40× objective, oil immersion; bone marrow aspirate smear: 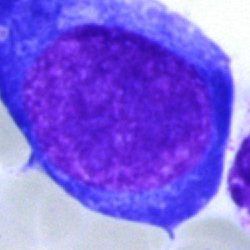

Specimen: bone marrow smear.
Cell type: proerythroblast.
Lineage: erythroid.